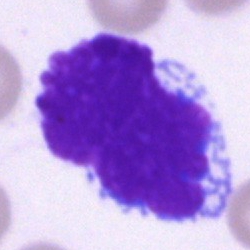

Q: What is shown here?
A: This is an artifact.